Bone marrow aspirate smear.
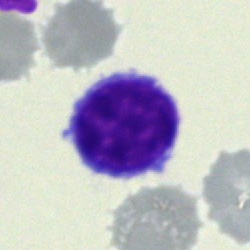Classification: lymphocyte.